400×400 · Romanowsky stain · peripheral blood smear.
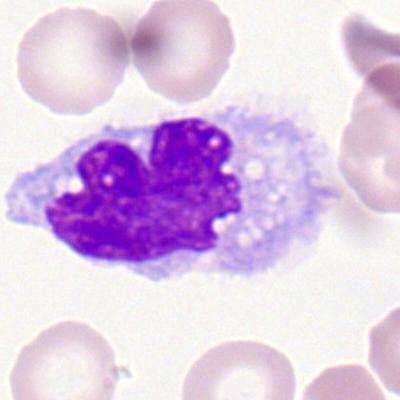
Q: What is the morphological classification of this cell?
A: It is a monocyte.